Bone marrow smear
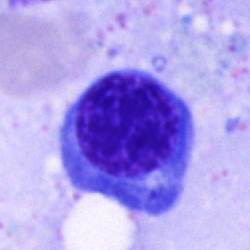

Q: What is the morphological classification of this cell?
A: A nucleated red cell.